Bone marrow aspirate smear — 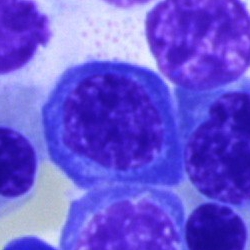 This is a normoblast.